250×250; cropped around one cell; bone marrow aspirate smear — 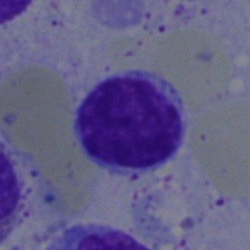

The cell shown is a lymphocyte.